Bone marrow aspirate smear.
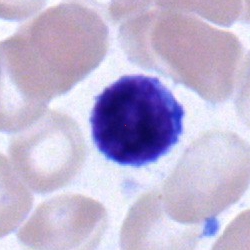

The morphological class is lymphocyte.